40× oil immersion. Bone marrow smear — 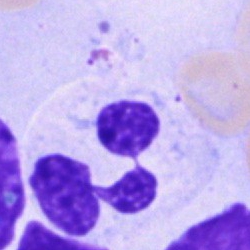

Morphological class = neutrophil (segmented).